Romanowsky-stained. Peripheral blood film. Field centered on one cell: 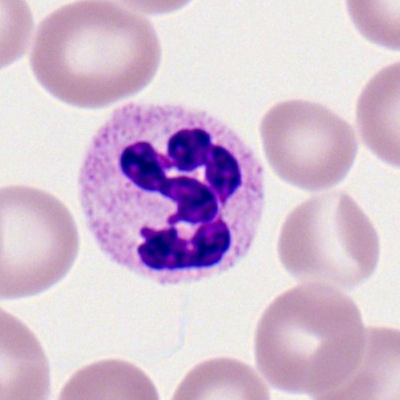Morphology → neutrophil (segmented).